Bone marrow aspirate smear · May-Grünwald-Giemsa/Pappenheim stain — 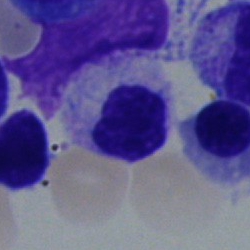Cell type = myelocyte.